Bone marrow smear; brightfield microscopy, 40× oil immersion; MGG-stained — 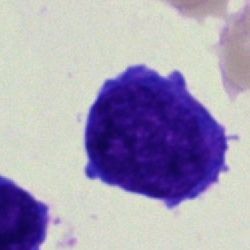 {"cell_type": "blast"}